Romanowsky-stained; peripheral blood smear
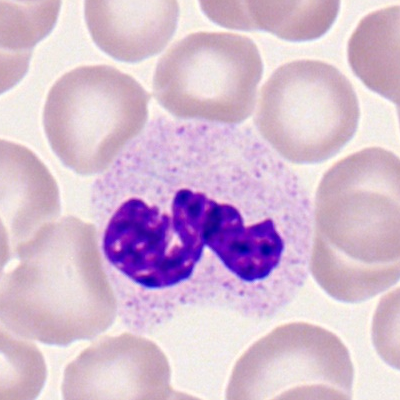
Q: What is shown here?
A: A polymorphonuclear neutrophil.